250 by 250 pixels. Bone marrow aspirate smear. Brightfield microscopy, 40× oil immersion: 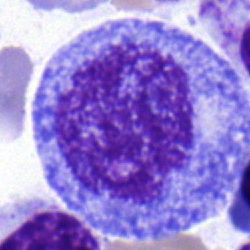 Morphology consistent with a promyelocyte.